Bone marrow aspirate smear; cell of interest centered in the field
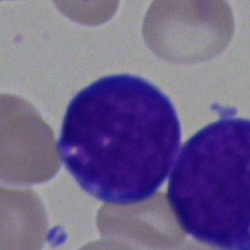
Q: Identify the cell.
A: A blast cell.